Peripheral blood film · Romanowsky-type stain · cropped around one cell.
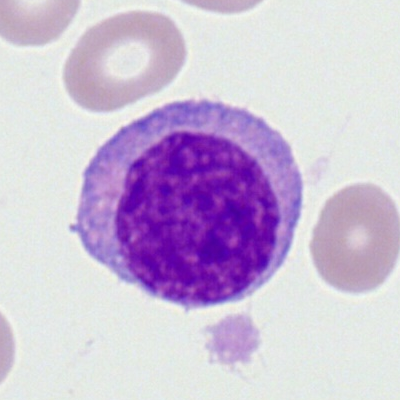Morphology — myeloblast.